May-Grünwald-Giemsa stain · bone marrow smear
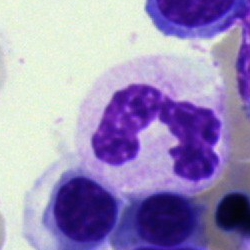
{"cell_type": "neutrophil (segmented)", "lineage": "myeloid"}